Bone marrow aspirate smear — 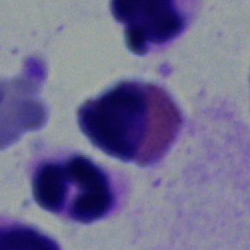

Showing an eosinophil.